Bone marrow smear · image size 250×250 · brightfield, 40× oil-immersion objective — 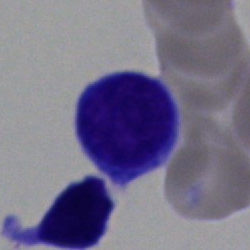
The cell shown is a lymphocyte.